May-Grünwald-Giemsa stain; bone marrow aspirate smear: 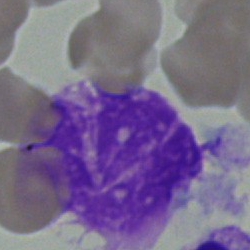
Q: What is shown here?
A: This is an artifact.